Bone marrow aspirate smear. Brightfield microscopy, 40× oil immersion — 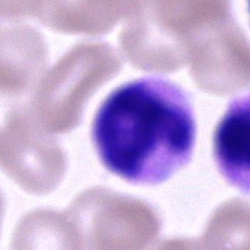
A segmented neutrophil.